Bone marrow aspirate smear — 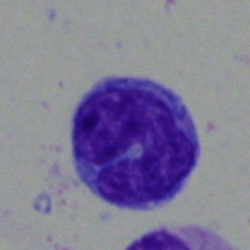
The morphological class is monocyte.